Peripheral blood smear; Romanowsky stain — 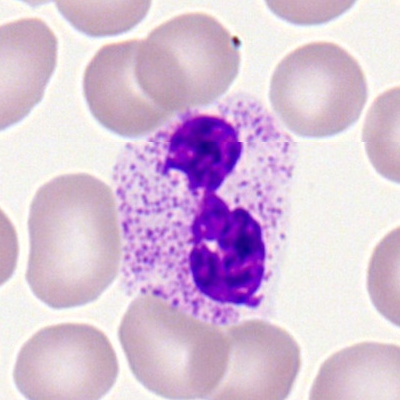
Q: Identify the cell.
A: A neutrophil (segmented).